Bone marrow smear · field centered on one cell: 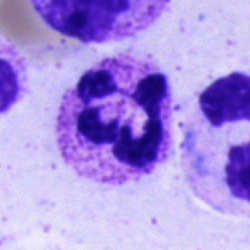Morphology → segmented neutrophil.